Bone marrow aspirate smear.
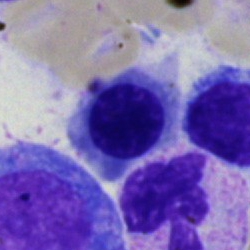

Q: What is shown here?
A: This is a nucleated red blood cell.